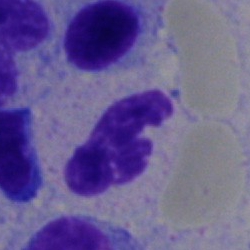

The morphological class is polymorphonuclear neutrophil.